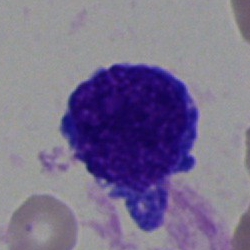 Classification = blast cell.